250×250. Bone marrow aspirate smear. Brightfield, 40× oil-immersion objective:
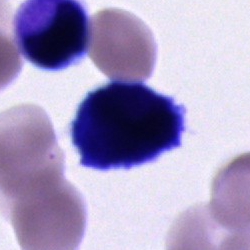
Morphology consistent with an unidentifiable cell.